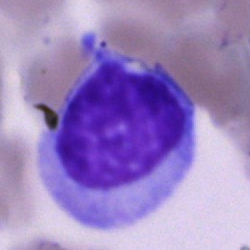 Q: What cell is this?
A: It is an unidentifiable cell.